Bone marrow smear; cropped around one cell
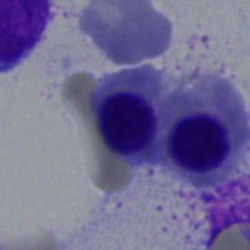{"cell_type": "nucleated red cell", "lineage": "erythroid"}